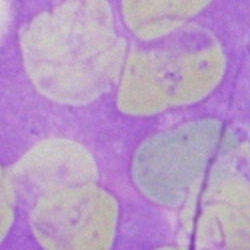

Showing an artifact.